Bone marrow aspirate smear
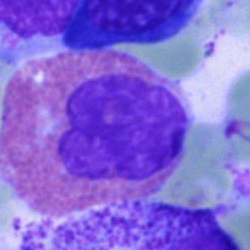
Specimen: bone marrow aspirate smear.
Cell: eosinophil.
Lineage: myeloid.